Peripheral blood smear:
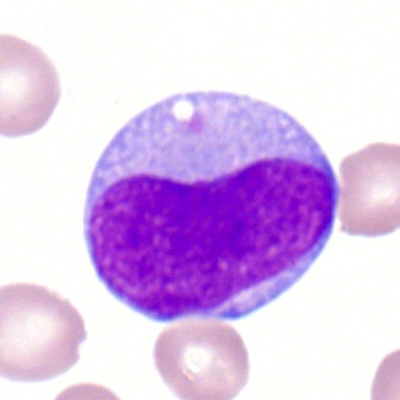 Q: Which cell type is shown here?
A: A myeloblast.